Bone marrow aspirate smear; Pappenheim-stained; 250×250
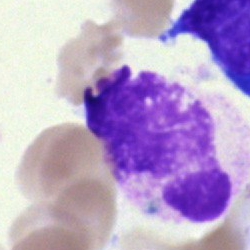 The cell shown is an artifact.